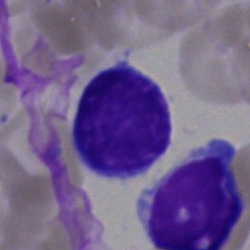
Cell = lymphocyte.